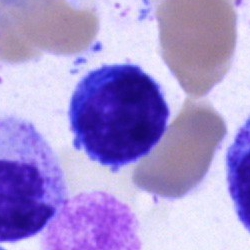

Morphological class = plasma cell.